Bone marrow aspirate smear: 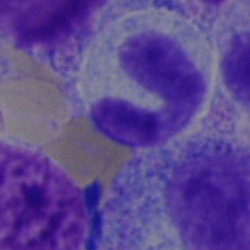
The morphological class is neutrophil (band).